Peripheral blood smear: 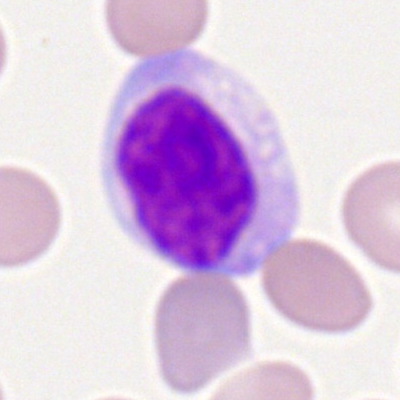 Morphology consistent with a lymphocyte.